Bone marrow aspirate smear; brightfield, 40× oil-immersion objective
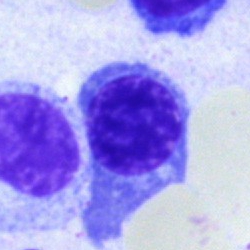
The classification is normoblast.